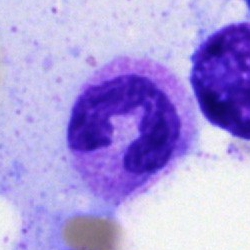
The cell shown is a neutrophil (segmented).